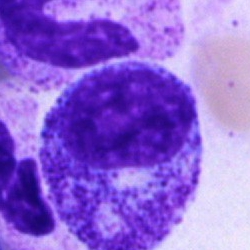

Q: Which cell type is shown here?
A: A myelocyte.